Bone marrow aspirate smear; image size 250×250 — 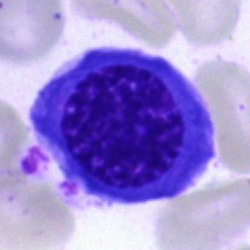

Cell type — nucleated red blood cell.